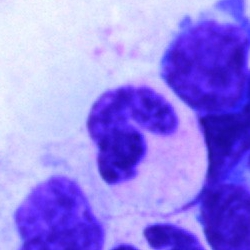Classification: stab cell.